Bone marrow aspirate smear: 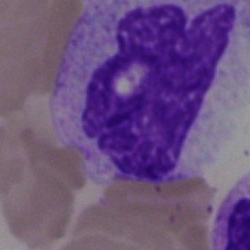Morphology → monocyte.